Bone marrow aspirate smear
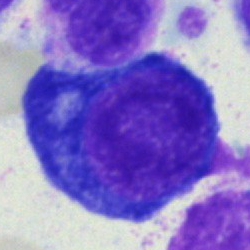
Specimen: bone marrow aspirate smear.
Classification: pronormoblast.
Lineage: erythroid.